Bone marrow smear
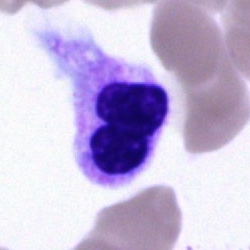Q: What is shown here?
A: This is an artifact.